Bone marrow smear:
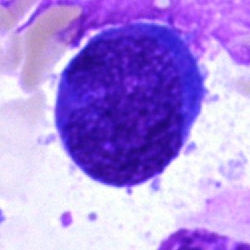

The cell shown is a blast.